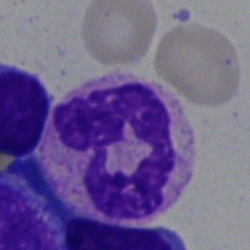 Specimen: bone marrow aspirate smear.
Cell type: neutrophil (segmented).
Lineage: myeloid.